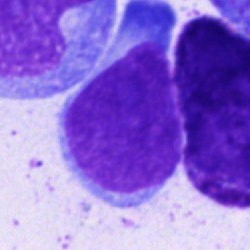Classification — blast cell.